Bone marrow smear — 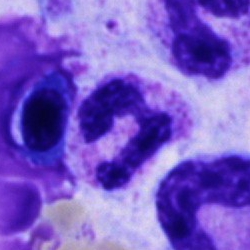
Morphology consistent with a polymorphonuclear neutrophil.